40× oil immersion. Bone marrow aspirate smear — 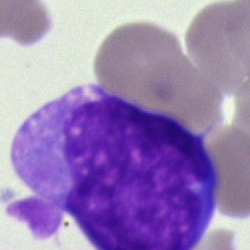
Classification = blast.